Bone marrow aspirate smear: 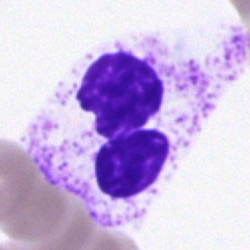Q: What cell is this?
A: A polymorphonuclear neutrophil.